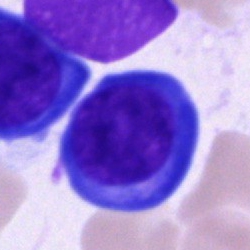

Single-cell crop from a bone marrow smear: plasma cell.